Bone marrow smear — 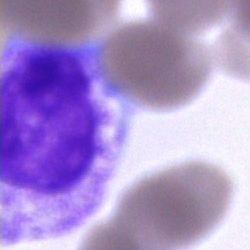 Impression — unidentifiable cell.